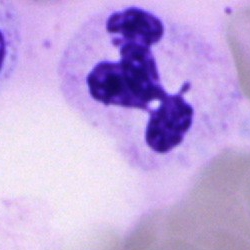 Q: Which cell type is shown here?
A: Segmented neutrophil.